250×250 · May-Grünwald-Giemsa stain · bone marrow aspirate smear:
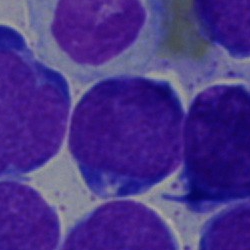 Showing a blast.